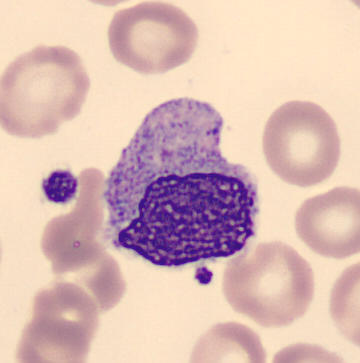
Preparation: Peripheral blood smear. The cell shown is a monocyte.